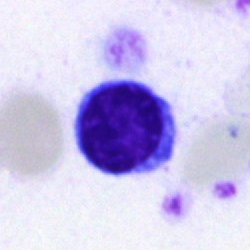 Morphology consistent with a lymphocyte.